Bone marrow smear
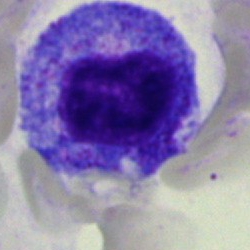 This is a progranulocyte.